Single-cell crop; bone marrow smear
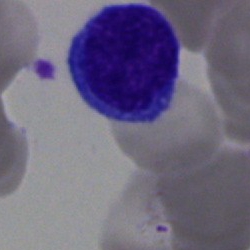 {"cell_type": "lymphocyte", "lineage": "lymphoid"}